Peripheral blood film: 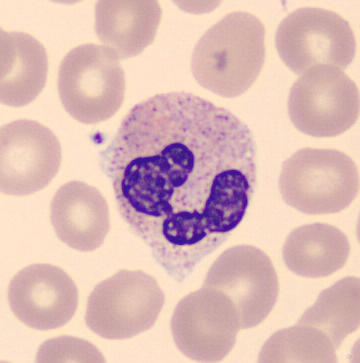
Specimen: peripheral blood film.
Cell: neutrophil (segmented).